Bone marrow aspirate smear:
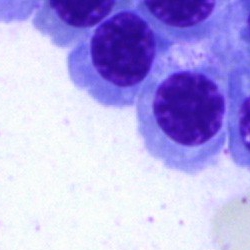Specimen: bone marrow smear.
Morphological class: nucleated red blood cell.
Lineage: erythroid.